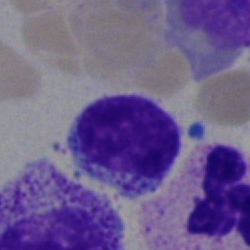

The cell shown is a lymphocyte.